Bone marrow aspirate smear.
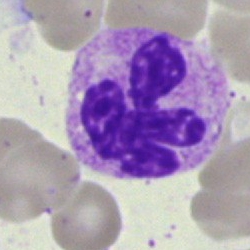

Morphology consistent with a segmented neutrophil.